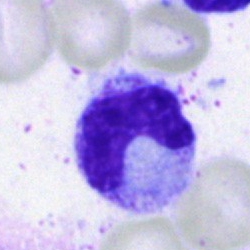
Impression — neutrophil (band).